Bone marrow aspirate smear:
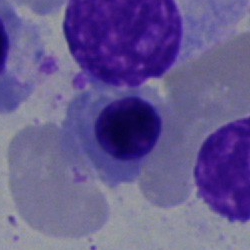 Cell at the center identified as an erythroblast.